Bone marrow aspirate smear.
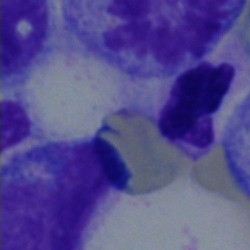

Q: What is shown here?
A: This is an artifact.